Bone marrow aspirate smear:
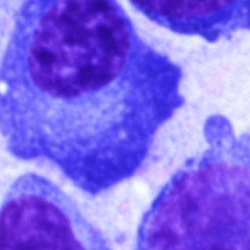A plasma cell.